250 by 250 pixels; brightfield, 40× oil-immersion objective; bone marrow aspirate smear: 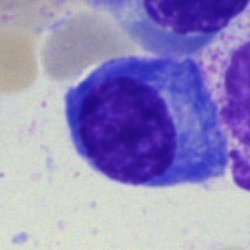Cell type = plasmacyte.